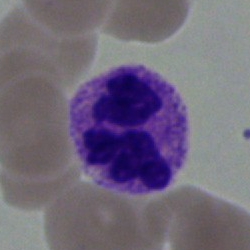Morphology consistent with a neutrophil (segmented).